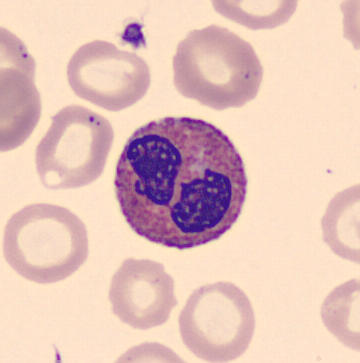
Q: What is this?
A: Eosinophilic granulocyte. Peripheral blood smear.